Bone marrow smear: 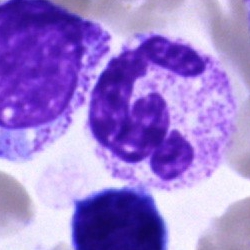

Morphology consistent with a segmented neutrophil.